Bone marrow smear:
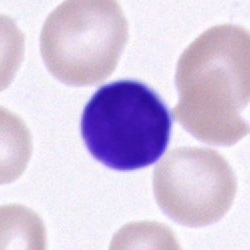 Q: What cell is this?
A: This is a lymphocyte.